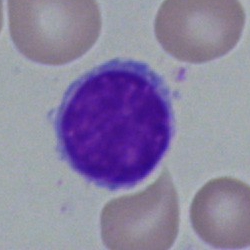

A lymphocyte on a bone marrow smear.